250×250 px; bone marrow smear; single-cell crop
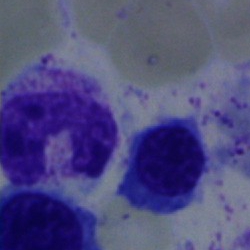Stab cell.